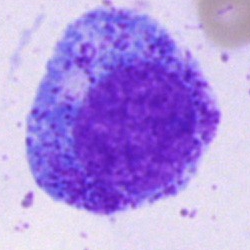
Impression — progranulocyte.